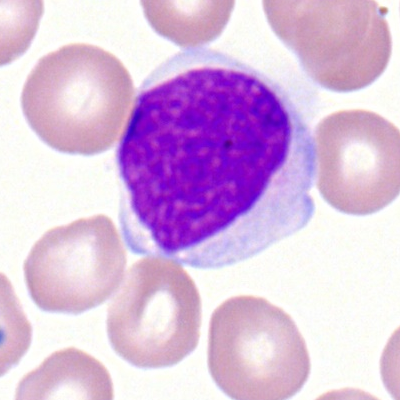Cell type = myeloid blast.